Cell of interest centered in the field · peripheral blood smear
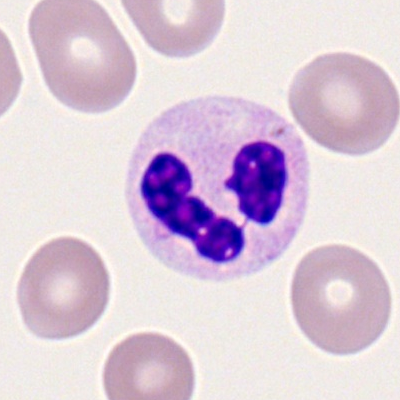Morphology → segmented neutrophil.